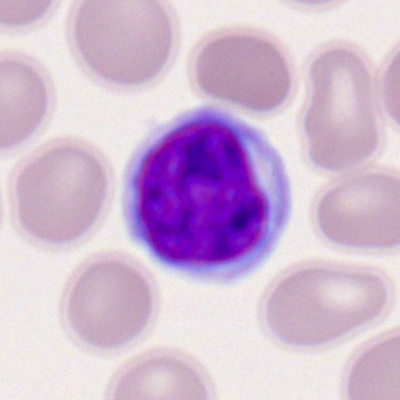

Morphological class — lymphocyte.